250 by 250 pixels. Brightfield, 40× oil-immersion objective. Bone marrow aspirate smear — 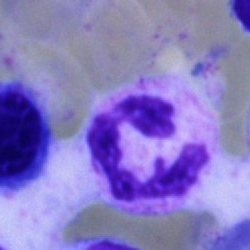
Classification: neutrophil (segmented).